Peripheral blood smear; 100× oil immersion:
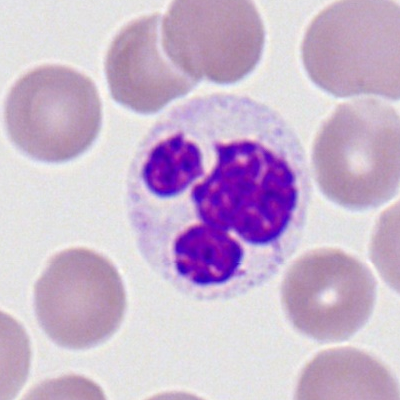

The morphological class is polymorphonuclear neutrophil.